Bone marrow aspirate smear — 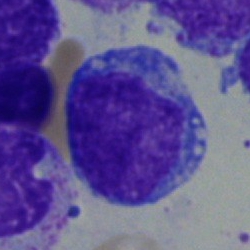
Blast.